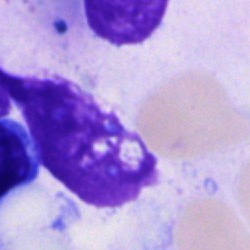 Impression — artifact.